Image size 250×250 · MGG-stained · bone marrow smear
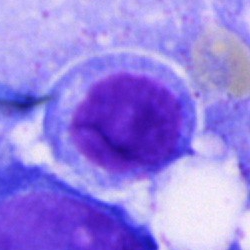 Q: What type of cell is this?
A: This is a blast.